Bone marrow aspirate smear — 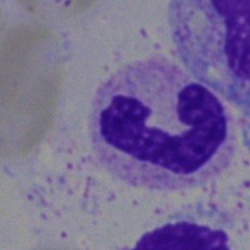 Impression → neutrophil (segmented).